Cropped around one cell; bone marrow aspirate smear:
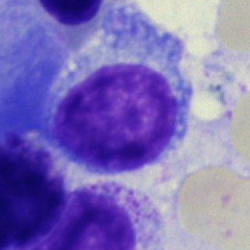 Plasma cell.